Bone marrow aspirate smear:
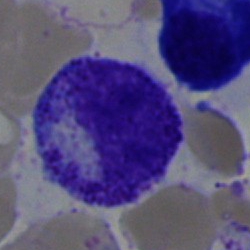 Q: What type of cell is this?
A: It is a myelocyte.